Bone marrow aspirate smear: 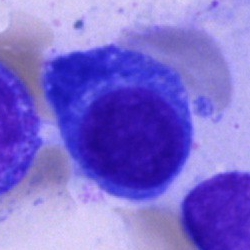
The cell shown is a plasmacyte.